Bone marrow smear.
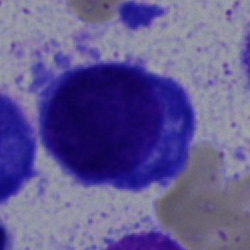 Impression → plasmacyte.